May-Grünwald-Giemsa/Pappenheim stain. Bone marrow aspirate smear. Cell of interest centered in the field:
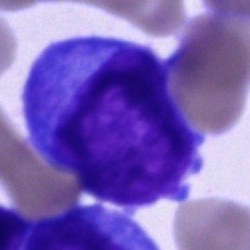Specimen: bone marrow smear.
Cell: blast cell.